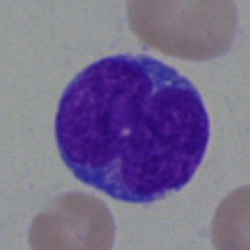 Q: What cell is this?
A: It is a blast.